250×250. Bone marrow smear
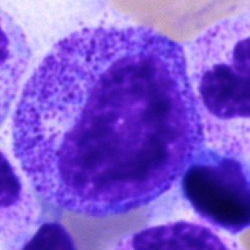Morphological class — myelocyte.